Peripheral blood smear:
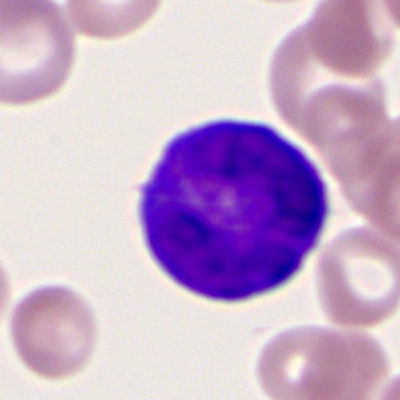Cell at the center identified as a myeloid blast.